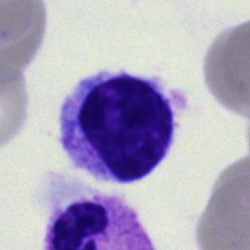
Q: Which cell type is shown here?
A: Lymphocyte.